Bone marrow aspirate smear.
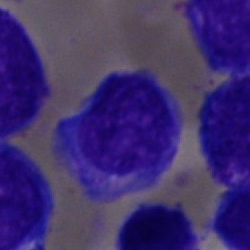
Cell type — blast.